MGG-stained. Brightfield, 40× oil-immersion objective. Bone marrow smear
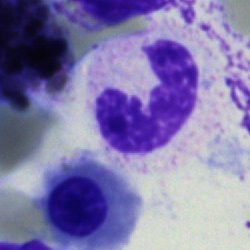
Q: What is the morphological classification of this cell?
A: A polymorphonuclear neutrophil.